400 by 400 pixels. Peripheral blood film
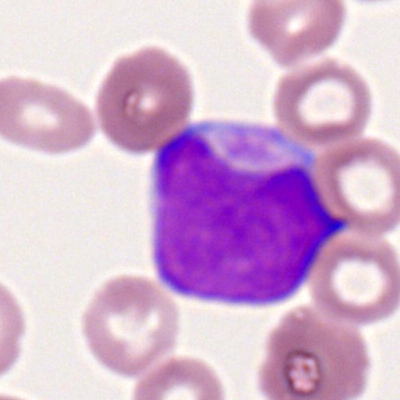
Q: Identify the cell.
A: Myeloid blast.